Bone marrow aspirate smear:
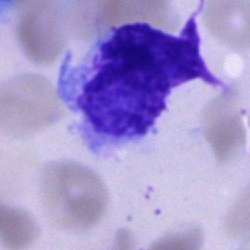Q: What is shown here?
A: Artefact.